Bone marrow aspirate smear
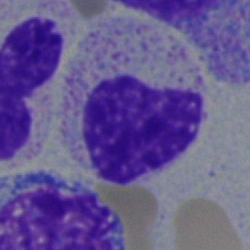A myelocyte.